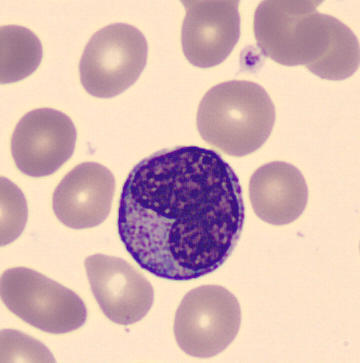 The morphological class is metamyelocyte.

May-Grünwald-Giemsa-stained; peripheral blood film.